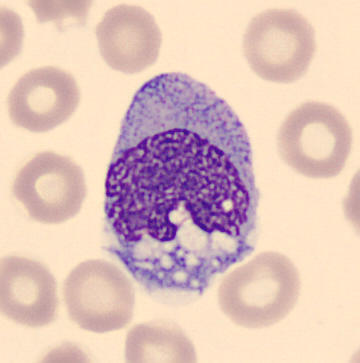
Specimen: peripheral blood film.
Cell type: monocyte.
Lineage: myeloid.
Preparation: Field centered on one cell. Imaged on a CellaVision DM96 analyser.